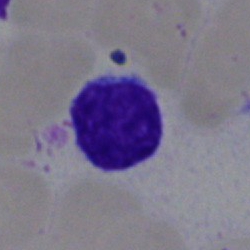 Cell: lymphocyte.